Bone marrow smear · single-cell crop: 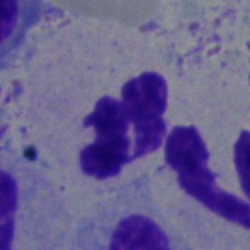
Impression — polymorphonuclear neutrophil.